Bone marrow smear — 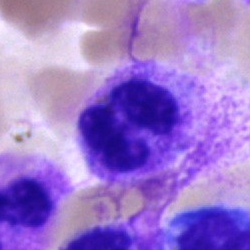

Morphology — polymorphonuclear neutrophil.